Bone marrow aspirate smear
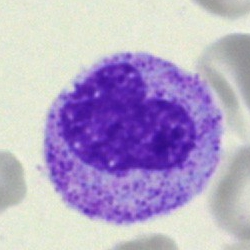 The cell is neutrophil (band).